Peripheral blood film.
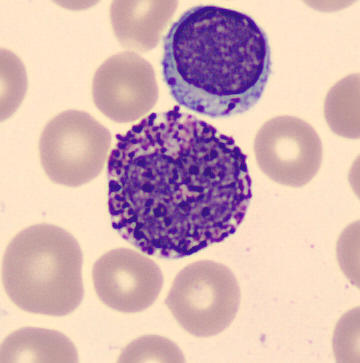Showing a basophilic granulocyte.